Bone marrow smear; 250 by 250 pixels; 40× objective, oil immersion.
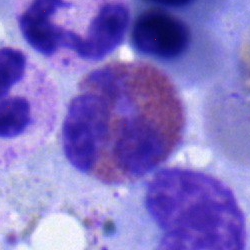Specimen: bone marrow smear.
Morphological class: eosinophil.
Lineage: myeloid.